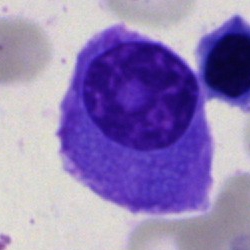 A plasma cell.